Bone marrow smear: 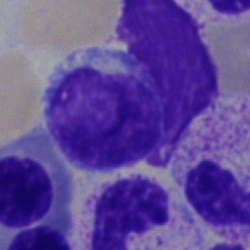 The cell shown is a lymphocyte.